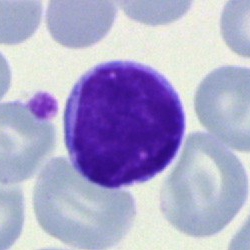 Morphological class = lymphocyte.